Bone marrow aspirate smear.
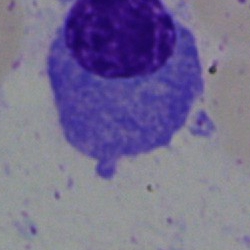
Impression → plasma cell.